Bone marrow smear; 250×250 — 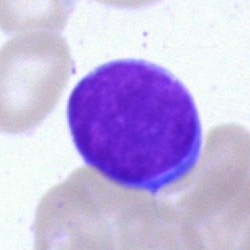 Impression → blast.